Bone marrow aspirate smear; image size 250×250: 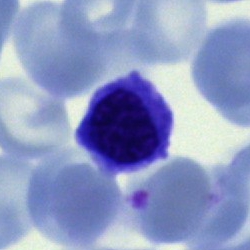

Specimen: bone marrow smear.
Morphological class: artifact.